Bone marrow aspirate smear · 250×250 · 40× oil immersion — 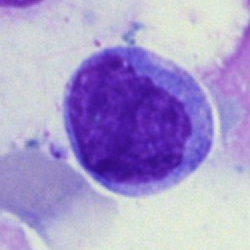
Morphology → monocyte.